250×250 px. Bone marrow aspirate smear
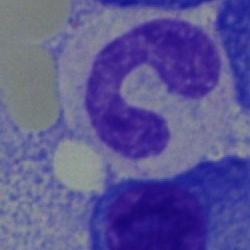 Q: Identify the cell.
A: Neutrophil (band).